40× oil immersion · cropped around one cell · bone marrow aspirate smear — 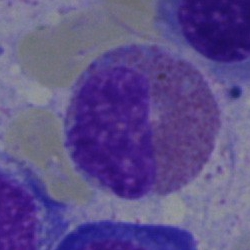

The morphological class is eosinophil.